Cropped around one cell; bone marrow aspirate smear: 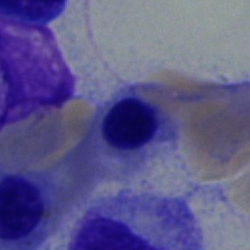Impression — normoblast.